Bone marrow aspirate smear. MGG-stained:
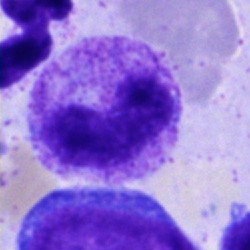Specimen: bone marrow smear.
Cell type: metamyelocyte.
Lineage: myeloid.